Bone marrow aspirate smear
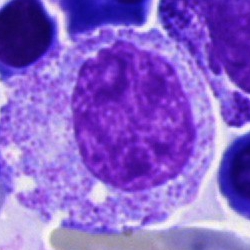 Progranulocyte.